Image size 250×250. Cropped around one cell. Bone marrow aspirate smear
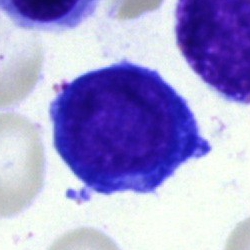

{"cell_type": "proerythroblast", "lineage": "erythroid"}